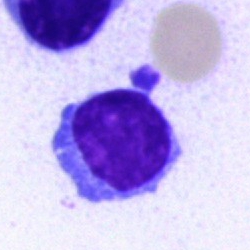
Cell = lymphocyte.